Bone marrow aspirate smear
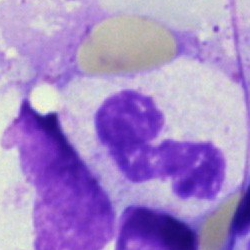
Specimen: bone marrow smear.
Morphological class: polymorphonuclear neutrophil.